Peripheral blood film
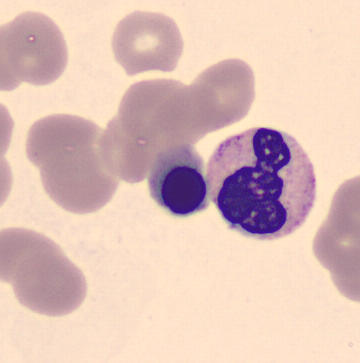
Identified as a normoblast.